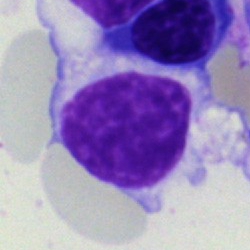
Q: Identify the cell.
A: It is a lymphocyte.